Bone marrow smear: 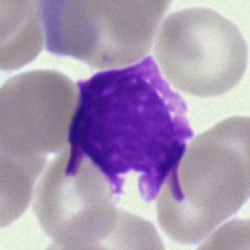 Q: What is shown here?
A: This is an artifact.